Bone marrow aspirate smear · brightfield microscopy, 40× oil immersion
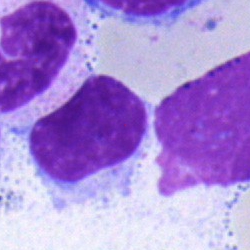
Q: What type of cell is this?
A: A lymphocyte.